Bone marrow smear · field centered on one cell
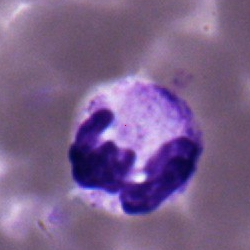

The cell type is neutrophil (segmented).